Bone marrow smear · 250 by 250 pixels: 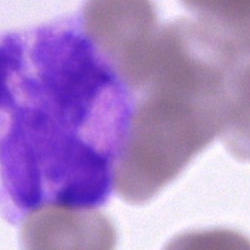 Showing an artifact.